Bone marrow smear — 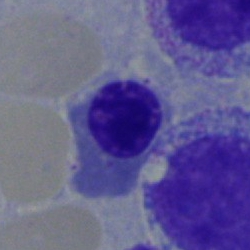
Impression → erythroblast.